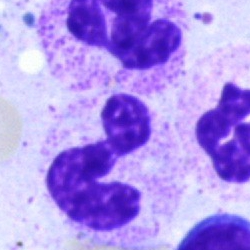 The morphological class is polymorphonuclear neutrophil.